Bone marrow smear; 250×250 px; cell of interest centered in the field: 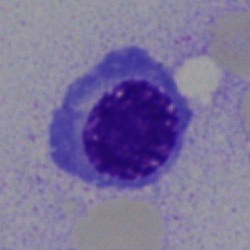
{"cell_type": "erythroblast", "lineage": "erythroid"}